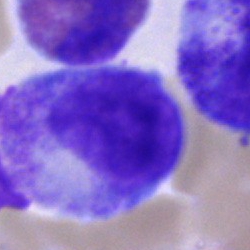
Q: Which cell type is shown here?
A: Progranulocyte.